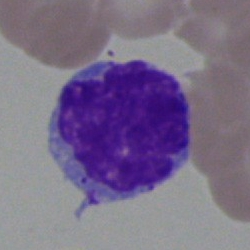
The cell shown is a lymphocyte.